Bone marrow smear
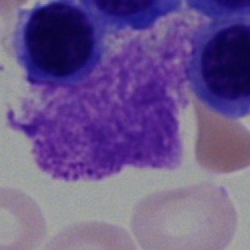 Cell type = artifact.